Bone marrow aspirate smear.
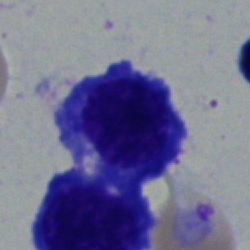

The classification is erythroblast.